May-Grünwald-Giemsa stain · 250 by 250 pixels · bone marrow aspirate smear: 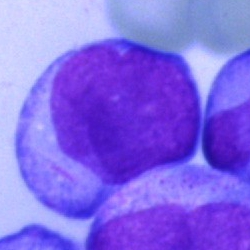Morphology → blast.